Bone marrow smear:
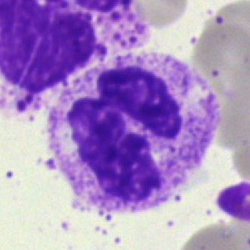
Q: Identify the cell.
A: It is a polymorphonuclear neutrophil.